Bone marrow aspirate smear: 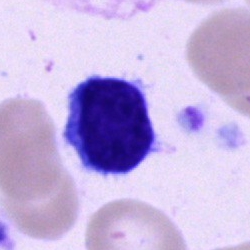Morphology consistent with a lymphocyte.